Peripheral blood smear. Field centered on one cell.
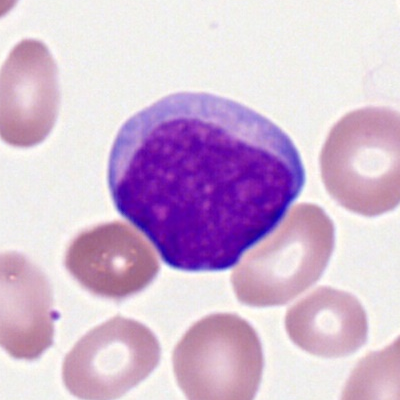Specimen: peripheral blood film.
Morphological class: myeloid blast.